250×250 px. Bone marrow aspirate smear. Pappenheim-stained — 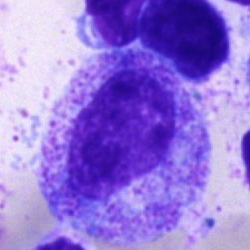

Progranulocyte.